Bone marrow smear.
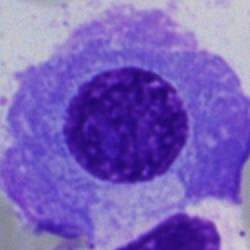 Morphological class: plasma cell.